Bone marrow smear. 250×250. MGG-stained — 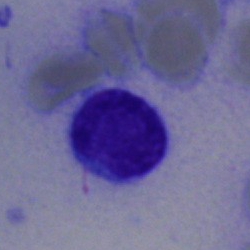
{"cell_type": "lymphocyte", "lineage": "lymphoid"}